Peripheral blood smear · Romanowsky-type stain: 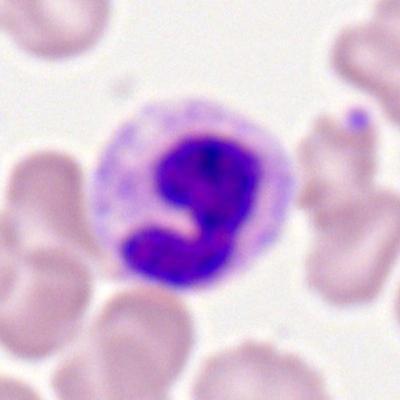
Morphology → band neutrophil.